Pappenheim-stained. Bone marrow smear: 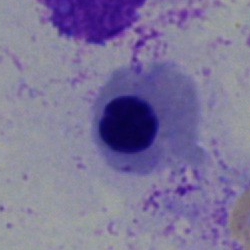The cell is normoblast.